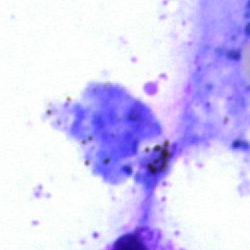 The cell shown is an artefact.